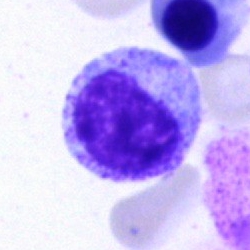

Morphology consistent with a myelocyte.